Bone marrow smear. Brightfield, 40× oil-immersion objective — 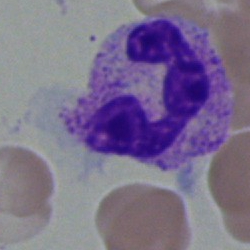

Specimen: bone marrow smear.
Cell type: polymorphonuclear neutrophil.
Lineage: myeloid.